Bone marrow aspirate smear — 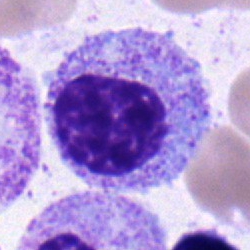 Specimen: bone marrow smear.
Classification: myelocyte.
Lineage: myeloid.